Bone marrow smear · field centered on one cell — 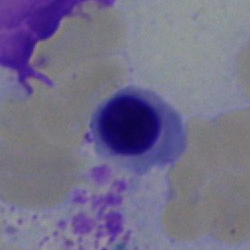
Cell = nucleated red blood cell.